Peripheral blood film. Single-cell crop. CellaVision DM96: 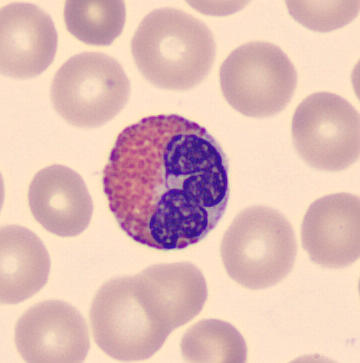 {"cell_type": "eosinophil"}